Bone marrow smear.
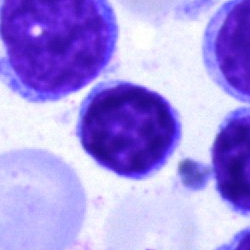

Showing a lymphocyte.